Bone marrow aspirate smear. Cell of interest centered in the field:
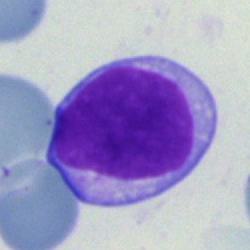A lymphocyte.